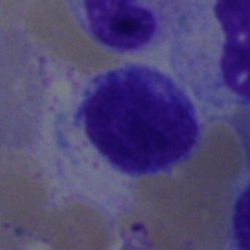

Specimen: bone marrow aspirate smear.
Cell: lymphocyte.
Lineage: lymphoid.